250 by 250 pixels. 40× oil immersion. Bone marrow aspirate smear — 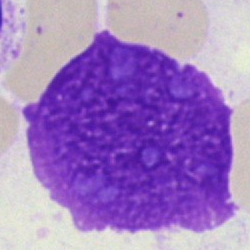

Morphology consistent with an artifact.